Bone marrow aspirate smear · 250×250
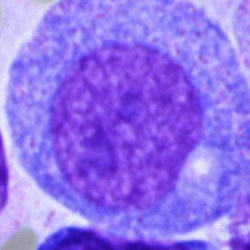

Impression — promyelocyte.